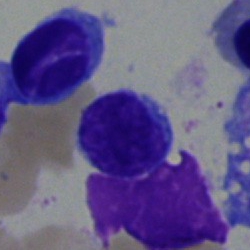

Q: Which cell type is shown here?
A: A lymphocyte.